Bone marrow smear · Pappenheim-stained.
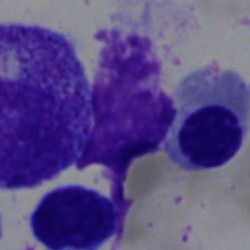Specimen: bone marrow aspirate smear.
Cell: nucleated red cell.